Romanowsky-stained. Peripheral blood smear:
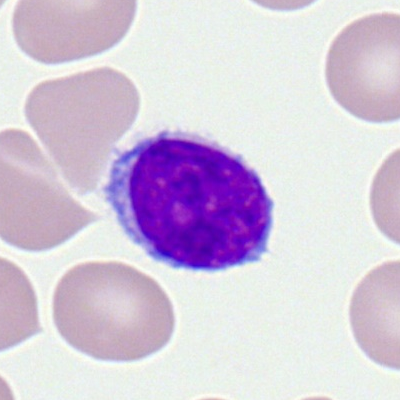Cell type = typical lymphocyte.